Bone marrow aspirate smear — 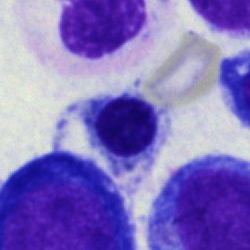
An erythroblast.